Romanowsky stain · peripheral blood film · brightfield, 100× oil-immersion objective
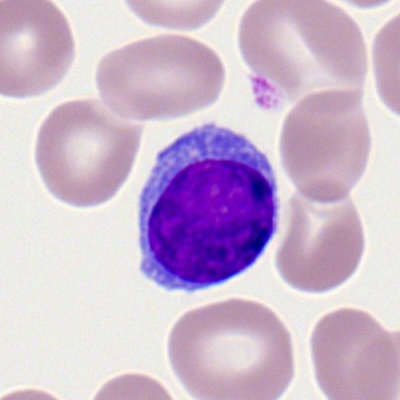

Morphology consistent with a lymphocyte.